Bone marrow aspirate smear; MGG-stained.
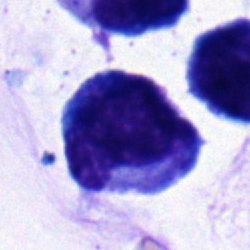 This is a monocyte.